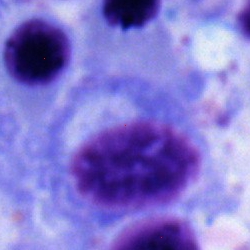Classification: lymphocyte.